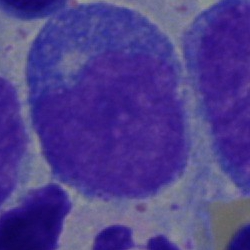 Cell — progranulocyte.